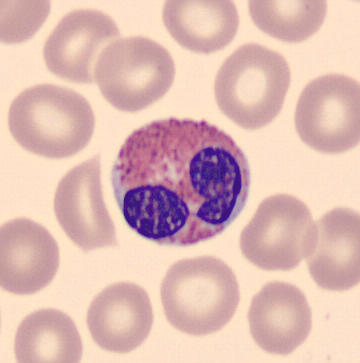
{"cell_type": "eosinophilic granulocyte"}